Pappenheim-stained. Bone marrow aspirate smear.
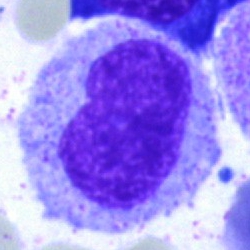 Cell at the center identified as a monocyte.